Bone marrow aspirate smear: 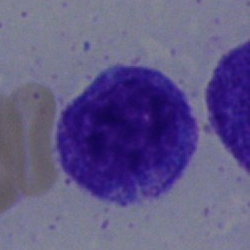{"cell_type": "promyelocyte"}